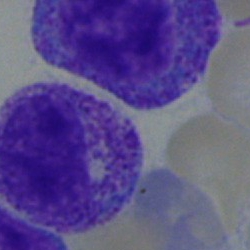

A myelocyte on a bone marrow smear.